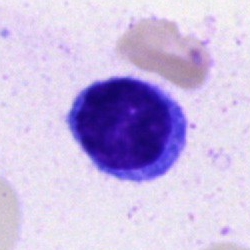Classification = lymphocyte.